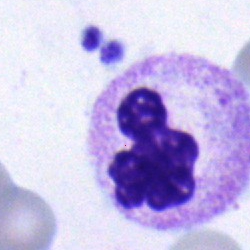 Cell type: neutrophil (segmented).